May-Grünwald-Giemsa/Pappenheim stain. Bone marrow smear — 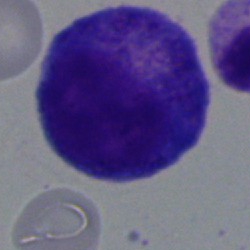Q: Which cell type is shown here?
A: It is a promyelocyte.